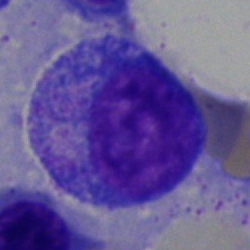 Q: What cell is this?
A: A progranulocyte.